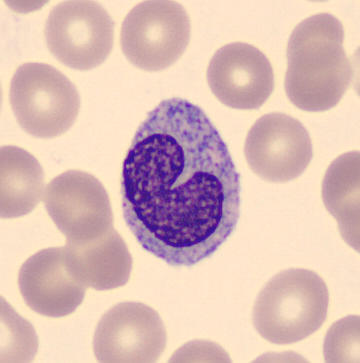Acquisition: Peripheral blood smear. Cell at the center identified as a monocyte.